Bone marrow aspirate smear
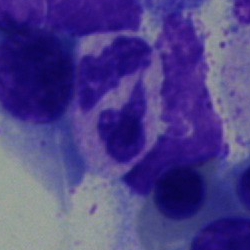 Morphology → polymorphonuclear neutrophil.